Bone marrow aspirate smear; Pappenheim-stained; 40× objective, oil immersion.
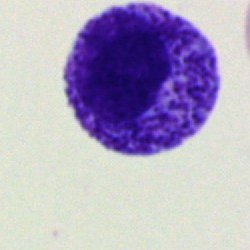The cell type is myelocyte.